Bone marrow smear — 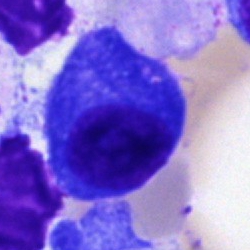

Plasma cell.